Bone marrow smear; brightfield, 40× oil-immersion objective; Pappenheim-stained:
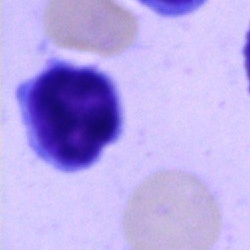 Classification — lymphocyte.